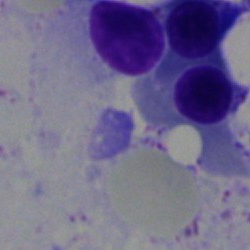Morphology consistent with a nucleated red blood cell.